Bone marrow aspirate smear.
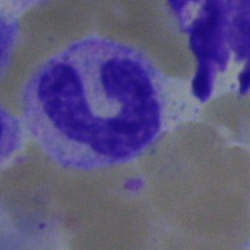Cell type: stab cell.